May-Grünwald-Giemsa/Pappenheim stain · 40× objective, oil immersion · bone marrow smear.
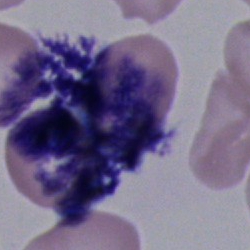

Classification — artefact.